Bone marrow smear · brightfield, 40× oil-immersion objective:
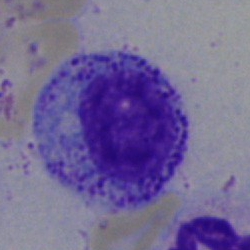 Specimen: bone marrow aspirate smear.
Cell: promyelocyte.
Lineage: myeloid.